Bone marrow smear:
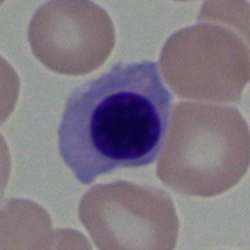

Impression — erythroblast.